Bone marrow smear: 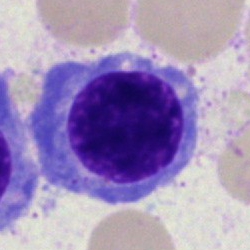

The cell shown is a basophil.